Bone marrow aspirate smear; May-Grünwald-Giemsa stain:
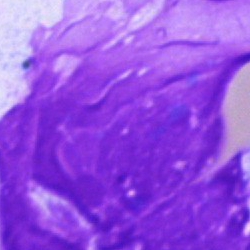 Showing an artifact.